Bone marrow smear — 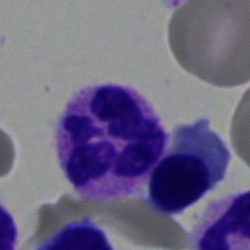 Morphological class: segmented neutrophil.